Pappenheim-stained; bone marrow aspirate smear:
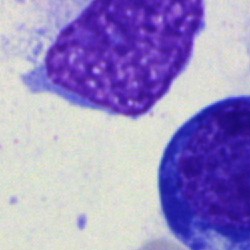

{"cell_type": "artefact"}